250×250 · bone marrow aspirate smear · 40× oil immersion: 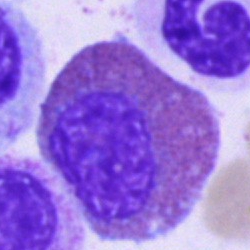

Cell type — eosinophil.